Bone marrow smear — 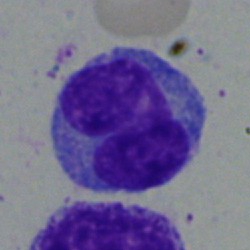

{"cell_type": "monocyte", "lineage": "myeloid"}